Cell of interest centered in the field; bone marrow smear:
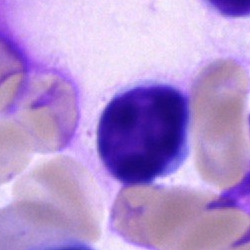
A lymphocyte.